Bone marrow smear.
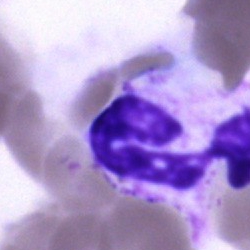
Showing a neutrophil (segmented).